Single-cell crop. Bone marrow smear. Brightfield, 40× oil-immersion objective
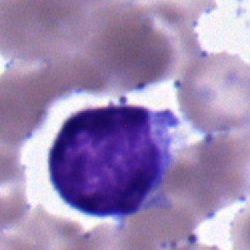 Morphology — lymphocyte.